Bone marrow aspirate smear
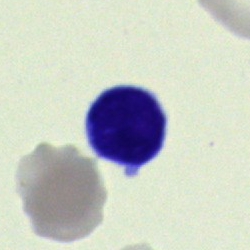

Classification = lymphocyte.